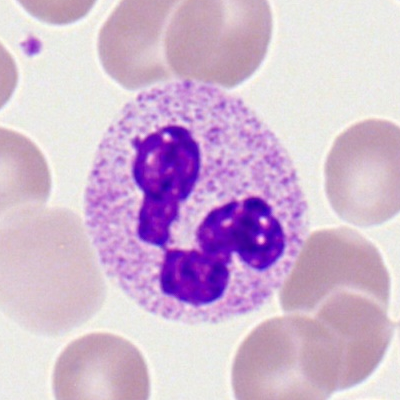Peripheral blood film, cell at the center — polymorphonuclear neutrophil.